Brightfield, 40× oil-immersion objective · bone marrow smear:
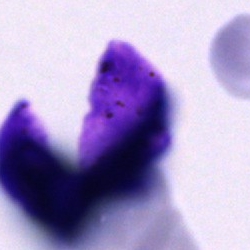This is an artifact.